Bone marrow smear.
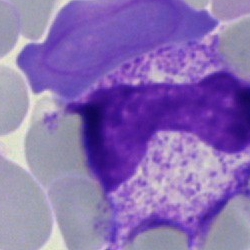
Q: Which cell type is shown here?
A: It is a band-form neutrophil.